40× objective, oil immersion; cropped around one cell; bone marrow smear: 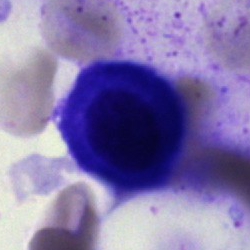
Classification — plasma cell.